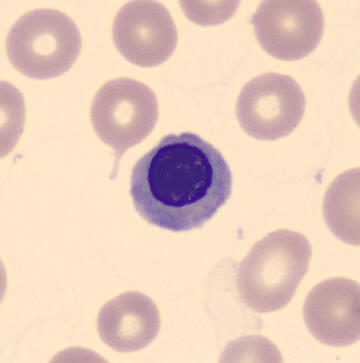

This is an erythroblast.

Acquisition: Imaged on a CellaVision DM96 analyser; peripheral blood film; single-cell crop.